Peripheral blood film; 100× oil immersion
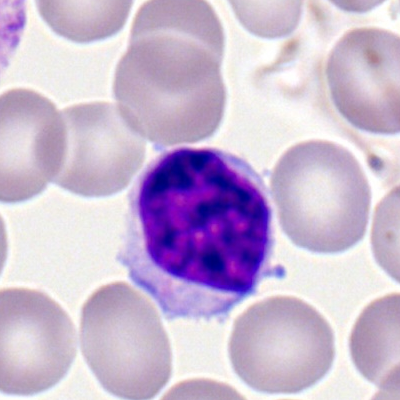

Cell at the center identified as a typical lymphocyte.